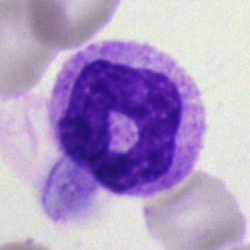Bone marrow smear showing a polymorphonuclear neutrophil.